Cropped around one cell · brightfield microscopy, 40× oil immersion · bone marrow smear
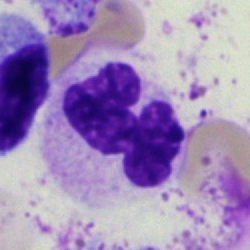

Q: Identify the cell.
A: It is a segmented neutrophil.